Bone marrow smear · single-cell crop: 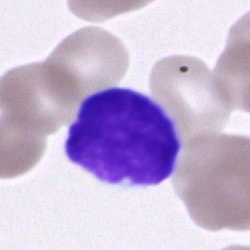

Cell at the center identified as a lymphocyte.